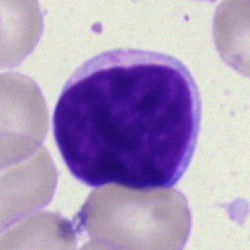 The cell type is lymphocyte.